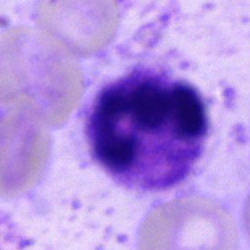

Cell = polymorphonuclear neutrophil.